May-Grünwald-Giemsa stain; 250 by 250 pixels; bone marrow smear — 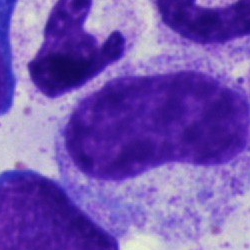 A metamyelocyte.